Bone marrow aspirate smear
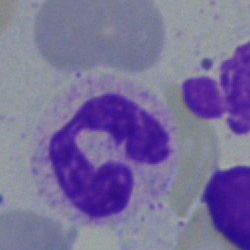

Classification: polymorphonuclear neutrophil.